Bone marrow aspirate smear:
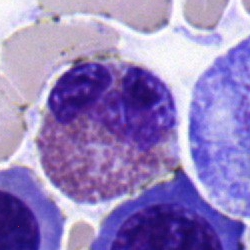
The cell shown is an eosinophilic granulocyte.